40× objective, oil immersion; bone marrow smear — 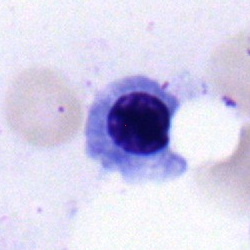
A normoblast.